Bone marrow smear.
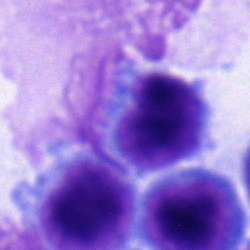
Q: What type of cell is this?
A: This is a lymphocyte.